Bone marrow smear — 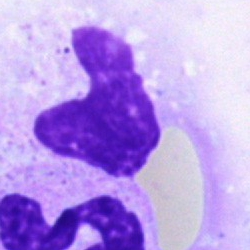Cell — artefact.